Bone marrow smear. MGG-stained:
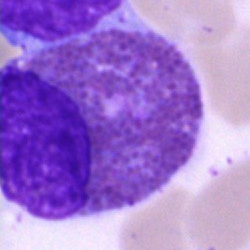
Q: Which cell type is shown here?
A: It is an eosinophil.